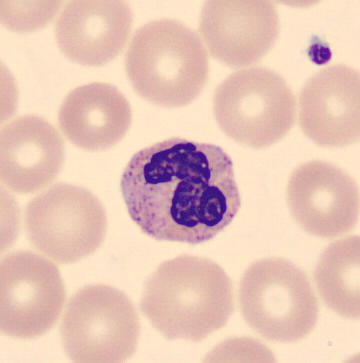

Cell at the center identified as a polymorphonuclear neutrophil.